Bone marrow smear — 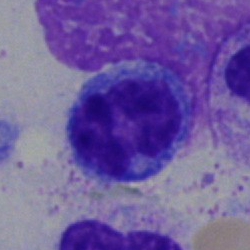{"cell_type": "lymphocyte"}